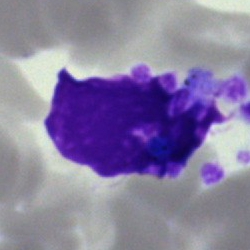
Cell type = artefact.